Pappenheim-stained; bone marrow smear: 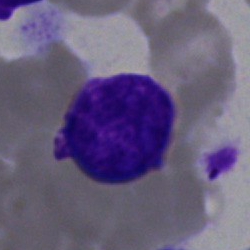Morphology — artefact.